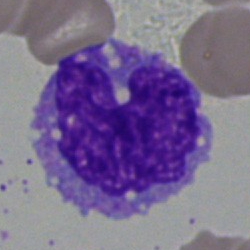

The classification is monocyte.